Bone marrow smear
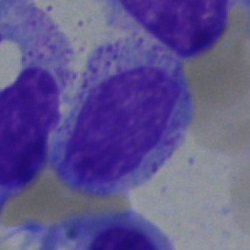Specimen: bone marrow aspirate smear.
Morphological class: myelocyte.
Lineage: myeloid.